Single-cell crop. Bone marrow aspirate smear — 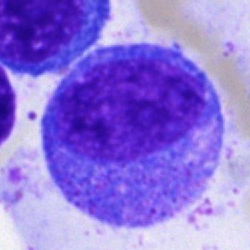
Cell at the center identified as a progranulocyte.